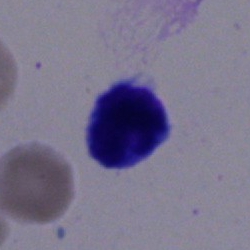
The morphological class is lymphocyte.